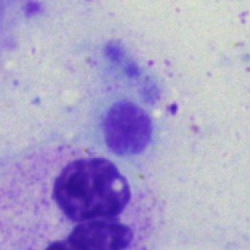 Specimen: bone marrow aspirate smear.
Cell type: artefact.